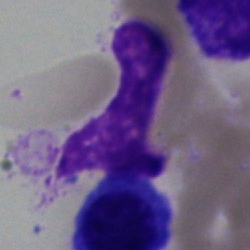 An artifact.